Single-cell crop · peripheral blood film.
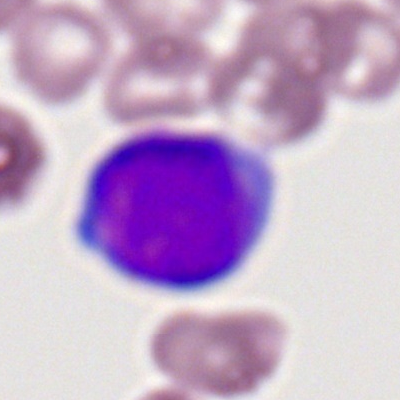
Cell at the center identified as a myeloblast.